Bone marrow smear. Brightfield microscopy, 40× oil immersion: 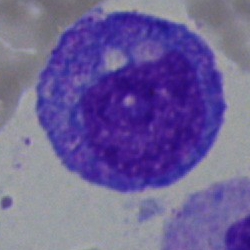Q: What type of cell is this?
A: This is a progranulocyte.